Brightfield microscopy, 40× oil immersion; bone marrow smear; 250×250: 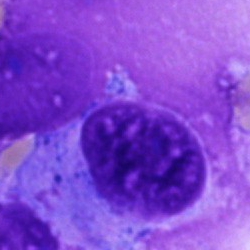

Q: What is shown here?
A: It is an unidentifiable cell.